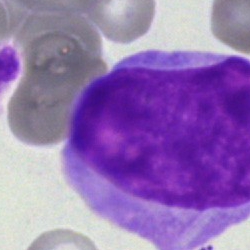
Morphology consistent with a cell not matching the other categories.